Bone marrow aspirate smear — 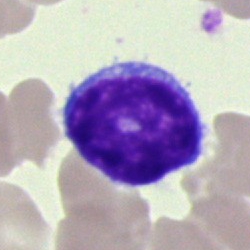

Morphological class: lymphocyte.